250×250; bone marrow aspirate smear; May-Grünwald-Giemsa stain
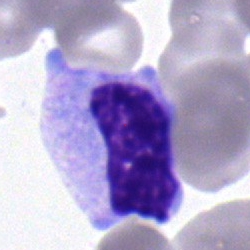
Q: Which cell type is shown here?
A: A band neutrophil.